May-Grünwald-Giemsa/Pappenheim stain. 250×250 px. Bone marrow smear — 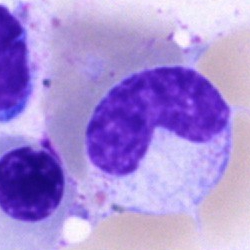

Q: Identify the cell.
A: This is a band-form neutrophil.